Bone marrow smear.
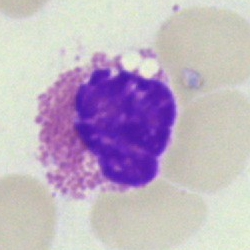Classification — eosinophilic granulocyte.